Bone marrow aspirate smear; May-Grünwald-Giemsa stain: 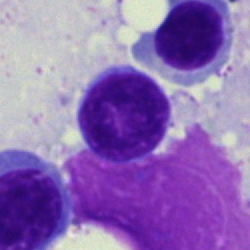 Classification: lymphocyte.